Image size 250×250. Single-cell crop. Bone marrow aspirate smear: 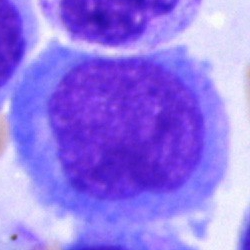
{"cell_type": "blast"}